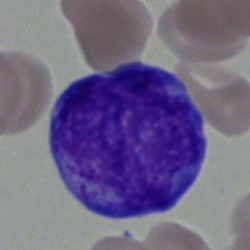Impression — blast cell.